Image size 250×250; cell of interest centered in the field; bone marrow aspirate smear:
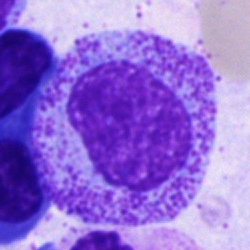 {"cell_type": "promyelocyte", "lineage": "myeloid"}